May-Grünwald-Giemsa stain. Bone marrow smear: 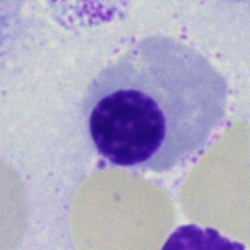Cell type — erythroblast.